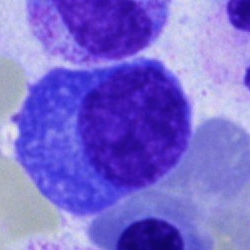
This is a plasma cell.